Bone marrow smear; 250×250 px; single-cell crop: 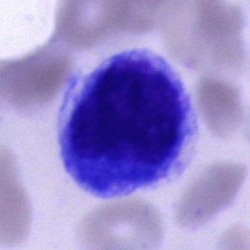 Impression → unidentifiable cell.